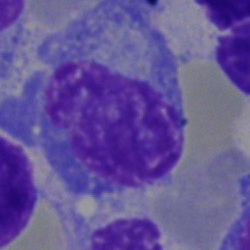
Bone marrow aspirate smear, cell at the center — unidentifiable cell.